Single-cell crop; bone marrow smear:
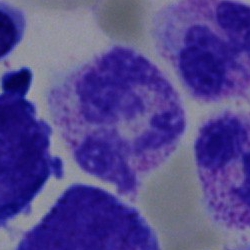

Morphology → polymorphonuclear neutrophil.